Bone marrow smear — 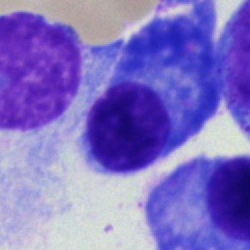

Morphological class — plasmacyte.